Bone marrow smear: 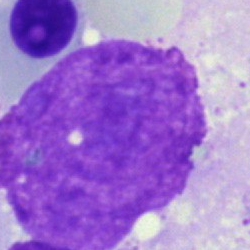

An artefact.